Bone marrow smear · May-Grünwald-Giemsa/Pappenheim stain.
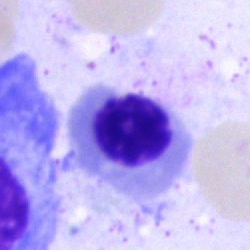
Q: What type of cell is this?
A: Erythroblast.